250×250 · bone marrow aspirate smear
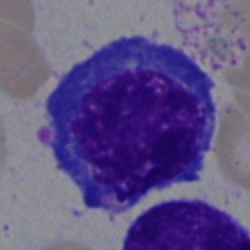

Morphological class: nucleated red cell.